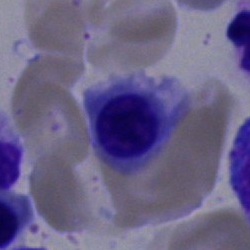 {"cell_type": "nucleated red cell"}